Bone marrow aspirate smear.
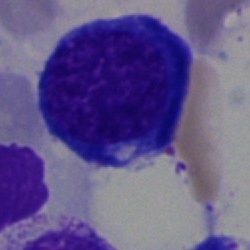Specimen: bone marrow smear.
Cell: erythroblast.